Bone marrow aspirate smear:
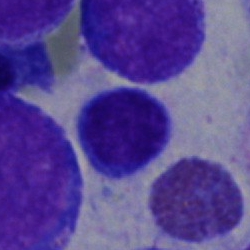A lymphocyte.